Bone marrow smear · cell of interest centered in the field:
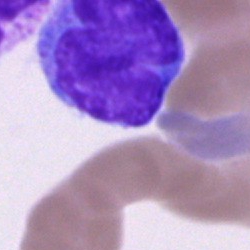

Specimen: bone marrow smear.
Cell type: monocyte.